Image size 250×250 · bone marrow aspirate smear:
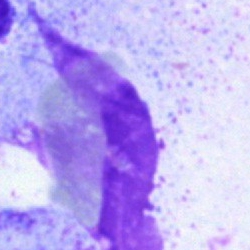
Cell at the center identified as an artifact.